Bone marrow aspirate smear — 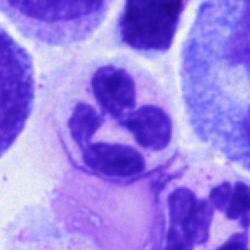 Q: What type of cell is this?
A: It is a polymorphonuclear neutrophil.